Cropped around one cell · May-Grünwald-Giemsa stain · bone marrow aspirate smear
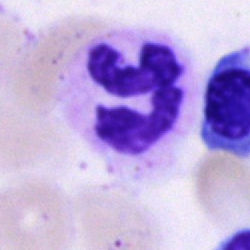

Morphology consistent with a polymorphonuclear neutrophil.